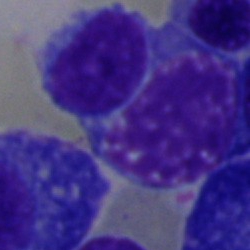 Q: What type of cell is this?
A: A nucleated red cell.